Bone marrow aspirate smear: 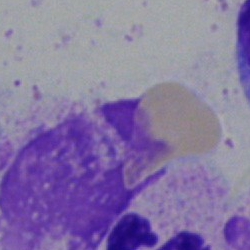

Morphology consistent with an artefact.